250 by 250 pixels · bone marrow smear.
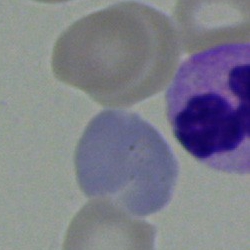The cell shown is a segmented neutrophil.